Bone marrow smear. MGG-stained — 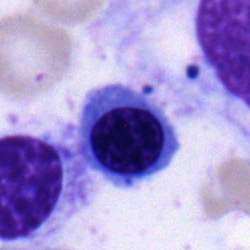
Morphology consistent with a normoblast.